Bone marrow aspirate smear — 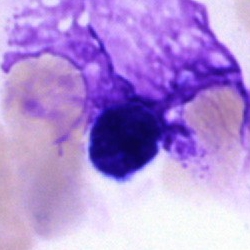

Specimen: bone marrow aspirate smear.
Classification: artefact.